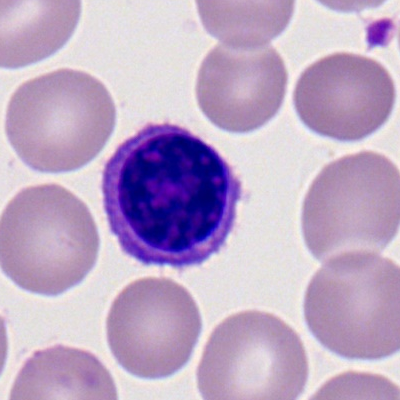
Single-cell crop from a peripheral blood smear: lymphocyte.